Bone marrow smear; May-Grünwald-Giemsa/Pappenheim stain:
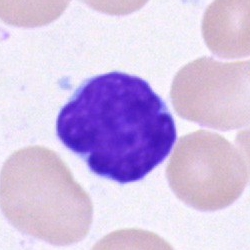

A lymphocyte.